Bone marrow aspirate smear; MGG-stained.
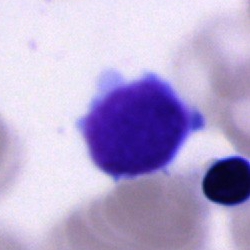{"cell_type": "lymphocyte", "lineage": "lymphoid"}